Bone marrow aspirate smear — 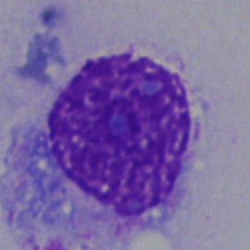

Specimen: bone marrow smear.
Cell type: artefact.